Peripheral blood smear.
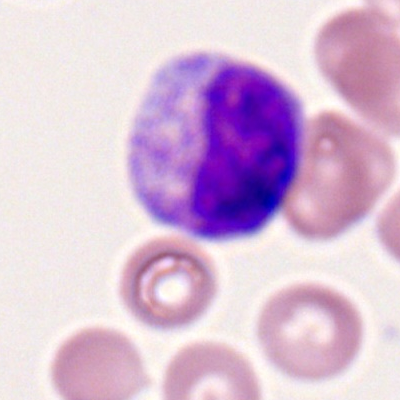Specimen: peripheral blood smear.
Cell type: band neutrophil.
Lineage: myeloid.